Bone marrow smear.
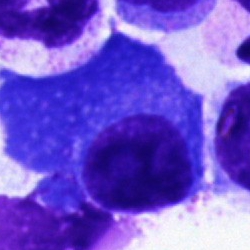
Cell = plasmacyte.